Bone marrow aspirate smear: 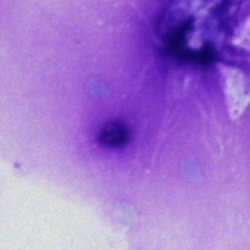
Cell at the center identified as an artefact.